Bone marrow aspirate smear: 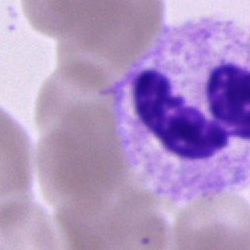
Cell — polymorphonuclear neutrophil.